Brightfield microscopy, 40× oil immersion; bone marrow aspirate smear.
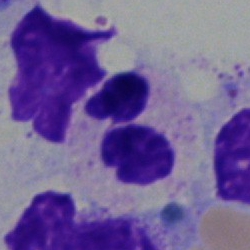 {"cell_type": "neutrophil (segmented)", "lineage": "myeloid"}